40× oil immersion; bone marrow smear
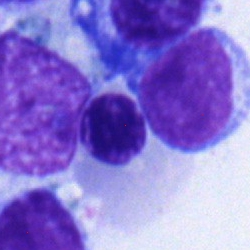 A nucleated red blood cell.